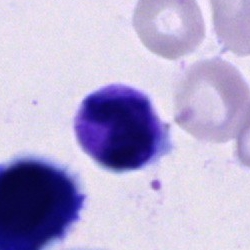
An unidentifiable cell on a bone marrow smear.